Bone marrow aspirate smear. Field centered on one cell
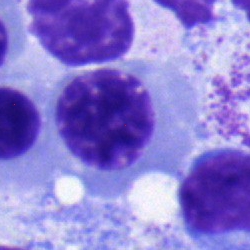{"cell_type": "nucleated red blood cell"}